Bone marrow smear; 40× objective, oil immersion: 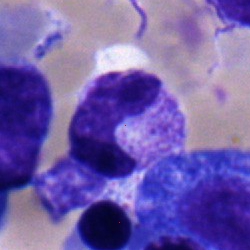

Q: What cell is this?
A: Band neutrophil.